Bone marrow smear:
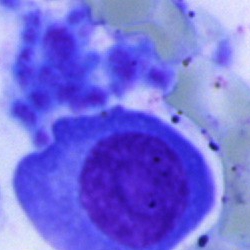Q: Identify the cell.
A: This is a plasma cell.